Bone marrow aspirate smear. Single-cell crop. 40× objective, oil immersion.
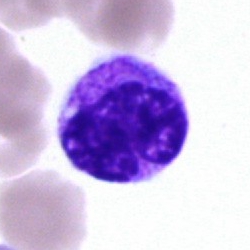Morphology → metamyelocyte.